Bone marrow aspirate smear.
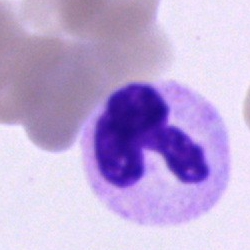

This is a neutrophil (segmented).